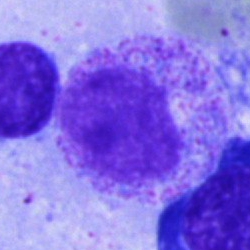Cell — promyelocyte.